Bone marrow aspirate smear — 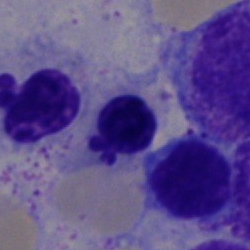

The cell shown is an erythroblast.